Bone marrow aspirate smear. May-Grünwald-Giemsa stain:
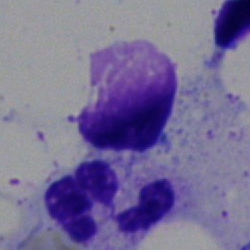
Morphological class = segmented neutrophil.